Bone marrow aspirate smear — 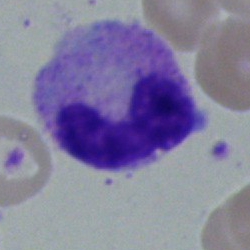 The cell is stab cell.